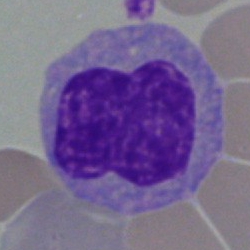

Monocyte.